40× oil immersion; bone marrow aspirate smear; field centered on one cell.
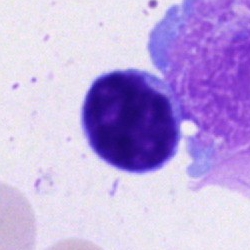 Cell: lymphocyte.